Image size 250×250 · field centered on one cell · bone marrow aspirate smear:
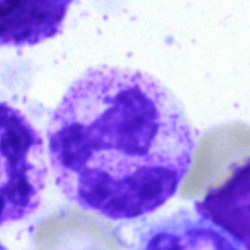
This is a segmented neutrophil.